Bone marrow smear; image size 250×250 — 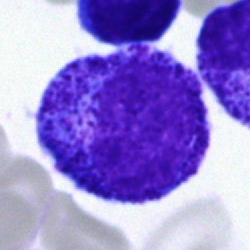 Cell at the center identified as a promyelocyte.